Bone marrow aspirate smear — 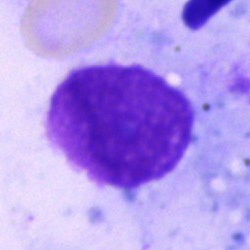
Morphology consistent with an artefact.